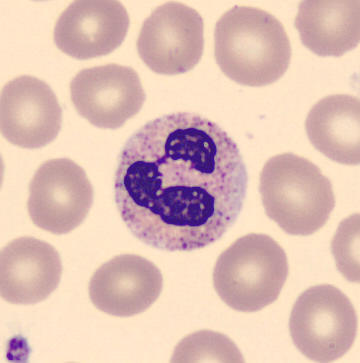

Image: CellaVision DM96. Peripheral blood film.
This is a neutrophil (segmented).